Bone marrow aspirate smear; brightfield microscopy, 40× oil immersion: 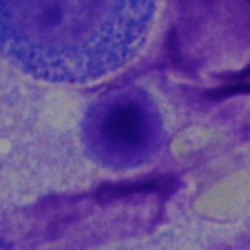 The cell is lymphocyte.